Bone marrow aspirate smear
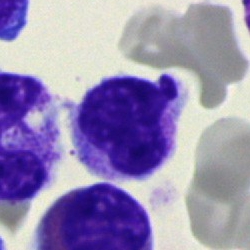

Morphology → band neutrophil.